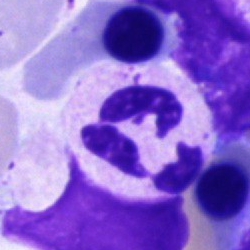 Q: Identify the cell.
A: This is a polymorphonuclear neutrophil.